Bone marrow aspirate smear.
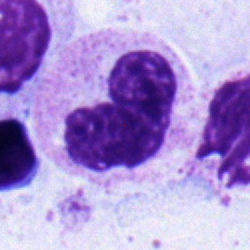 Morphological class: band neutrophil.